Bone marrow smear.
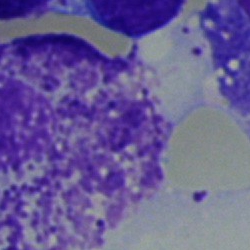
Impression — other cell.